Bone marrow smear · May-Grünwald-Giemsa stain:
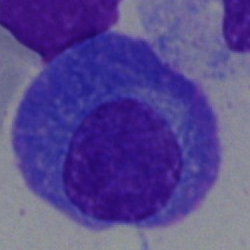 Q: Which cell type is shown here?
A: Plasmacyte.